250×250 px. Bone marrow smear. May-Grünwald-Giemsa stain
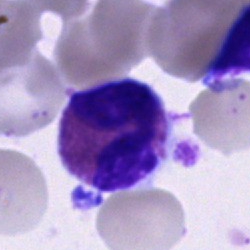Morphological class: eosinophilic granulocyte.